Bone marrow smear — 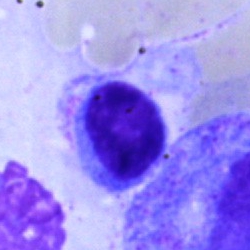
Impression — lymphocyte.